Peripheral blood smear
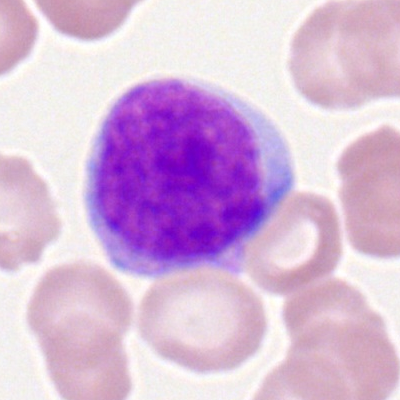
Specimen: peripheral blood smear.
Morphological class: myeloblast.
Lineage: myeloid.